Bone marrow smear:
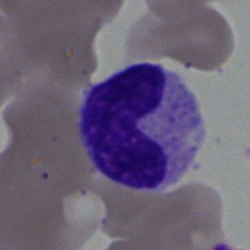
Classification = band-form neutrophil.